Image size 250×250; bone marrow smear.
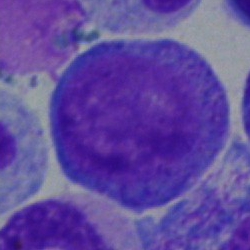Progranulocyte.